Peripheral blood film. Romanowsky stain
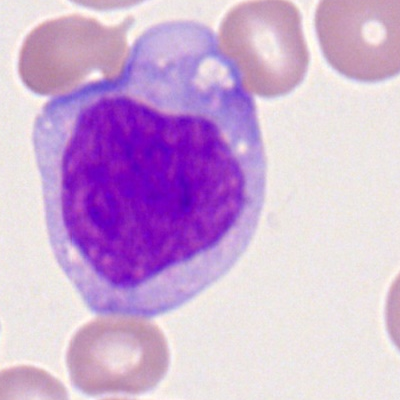
Q: What type of cell is this?
A: This is a monocyte.